Bone marrow smear · brightfield, 40× oil-immersion objective · May-Grünwald-Giemsa/Pappenheim stain — 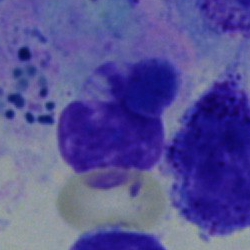

Classification = artifact.